40× objective, oil immersion; bone marrow smear
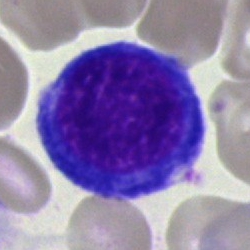
Specimen: bone marrow smear.
Cell type: nucleated red cell.
Lineage: erythroid.